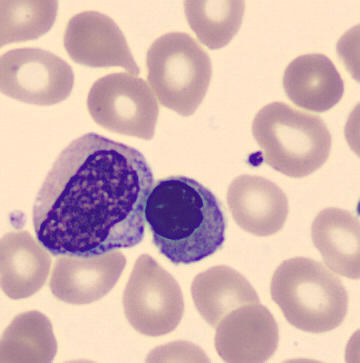

Impression → normoblast.